May-Grünwald-Giemsa/Pappenheim stain · bone marrow smear · brightfield microscopy, 40× oil immersion — 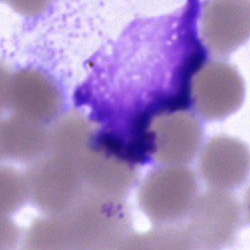This is an artefact.